Bone marrow aspirate smear.
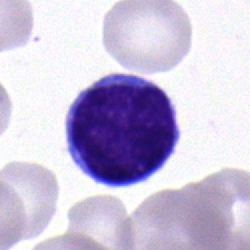

Q: What type of cell is this?
A: This is a lymphocyte.